May-Grünwald-Giemsa stain; bone marrow aspirate smear
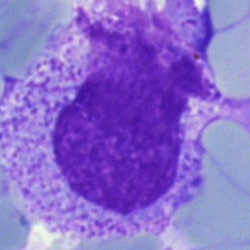 Impression → artifact.